Bone marrow smear; 250 by 250 pixels
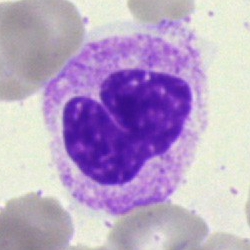 The cell is band neutrophil.